Peripheral blood film · 100× objective, oil immersion: 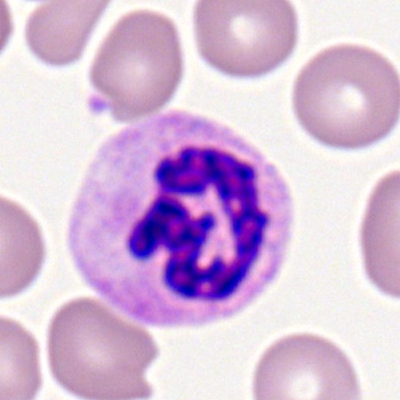
Impression → neutrophil (segmented).